Bone marrow smear:
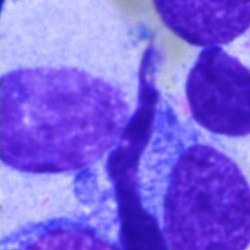
The morphological class is artefact.